Peripheral blood smear: 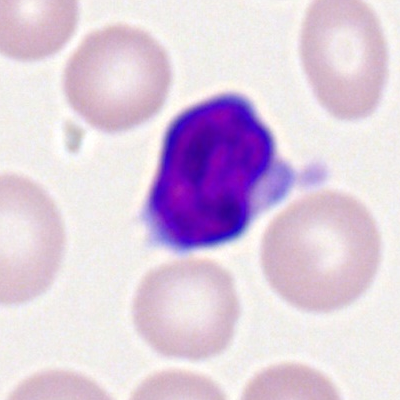Typical lymphocyte.